40× oil immersion; bone marrow smear: 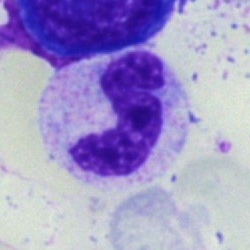Cell = neutrophil (band).